May-Grünwald-Giemsa stain. Bone marrow smear. 40× objective, oil immersion — 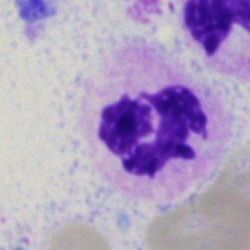 Q: Which cell type is shown here?
A: This is a segmented neutrophil.